Bone marrow aspirate smear.
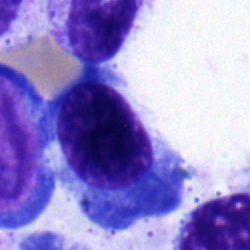

Erythroblast.